Brightfield microscopy, 40× oil immersion · May-Grünwald-Giemsa/Pappenheim stain · bone marrow smear.
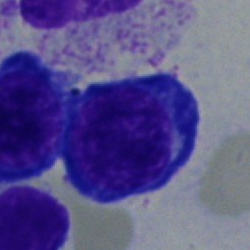

{"cell_type": "pronormoblast", "lineage": "erythroid"}